Bone marrow aspirate smear:
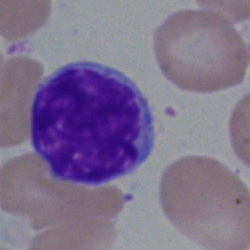
Lymphocyte.